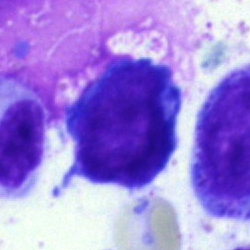

Q: What cell is this?
A: It is a pronormoblast.